Bone marrow aspirate smear: 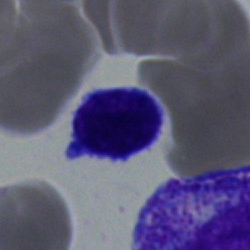

This is a lymphocyte.